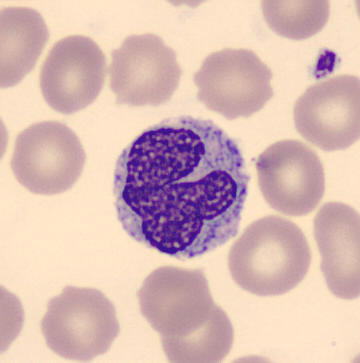

Morphology consistent with a monocyte.
Peripheral blood smear.